Peripheral blood smear. Cropped around one cell — 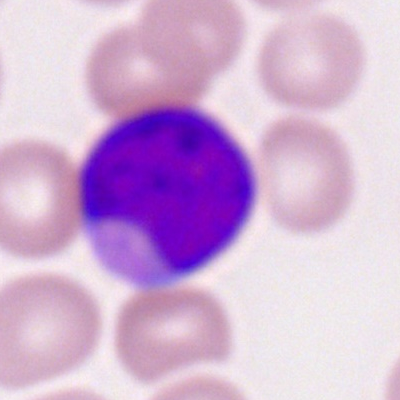 Myeloblast.